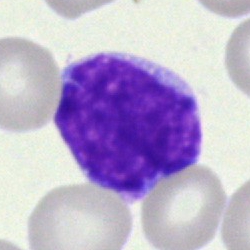Impression — blast.